Bone marrow smear. May-Grünwald-Giemsa stain.
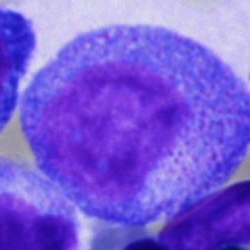

Showing a progranulocyte.